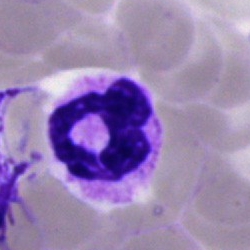
Bone marrow aspirate smear, cell at the center — neutrophil (segmented).